Bone marrow smear; MGG-stained: 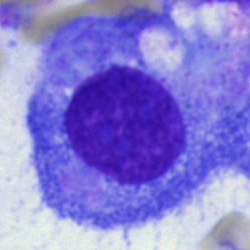The cell is plasma cell.